Bone marrow smear.
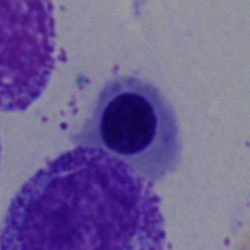
Impression — erythroblast.